Cropped around one cell · brightfield microscopy, 40× oil immersion · bone marrow smear.
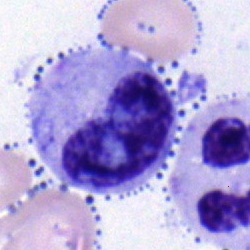

Impression → metamyelocyte.